Bone marrow aspirate smear.
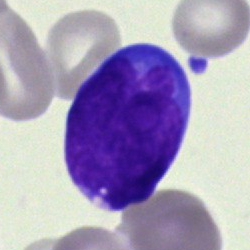

Blast.